Peripheral blood smear: 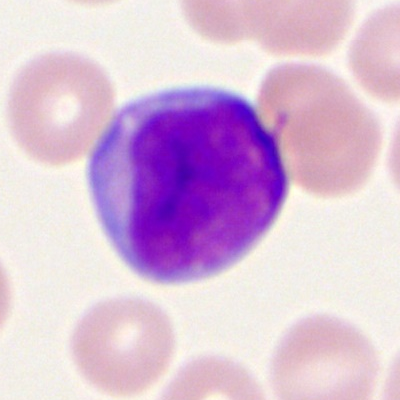 Classification: myeloid blast.